Bone marrow aspirate smear. Pappenheim-stained — 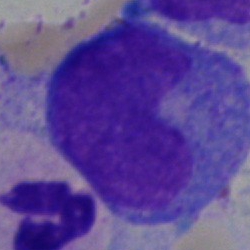

Impression — monocyte.